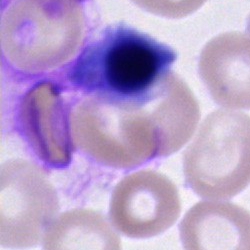

Specimen: bone marrow smear.
Cell type: erythroblast.
Lineage: erythroid.